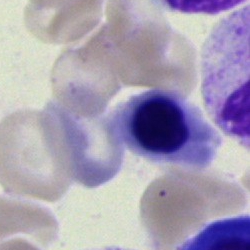 A nucleated red blood cell on a bone marrow smear.